Romanowsky-type stain · peripheral blood smear · 100× oil immersion, 14.14 px/µm.
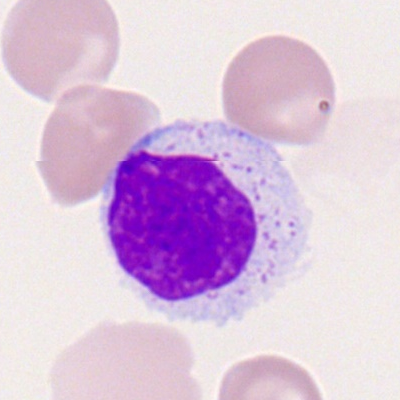Showing a lymphocyte.